Bone marrow smear. 250×250 px.
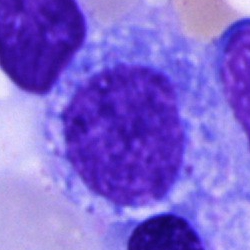

Morphological class — promyelocyte.